Cell of interest centered in the field. Brightfield, 40× oil-immersion objective. Bone marrow aspirate smear
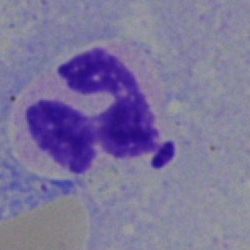

Morphology consistent with a polymorphonuclear neutrophil.